Bone marrow aspirate smear: 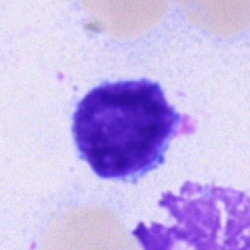

Cell — lymphocyte.